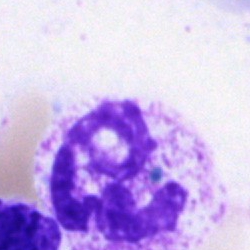 Cell: neutrophil (segmented).